Bone marrow aspirate smear · brightfield, 40× oil-immersion objective: 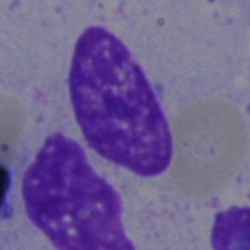 Cell at the center identified as an artefact.